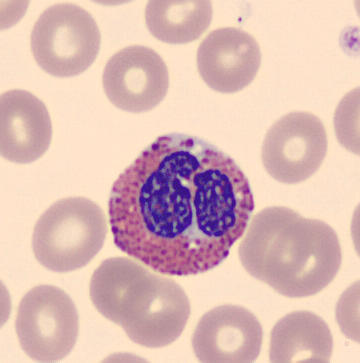
Q: What is the morphological classification of this cell?
A: It is an eosinophil.